Peripheral blood smear
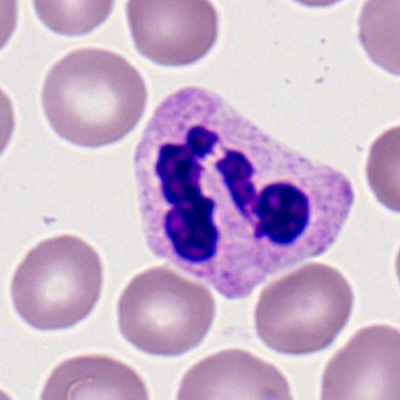 Showing a neutrophil (segmented).